Bone marrow aspirate smear; cell of interest centered in the field — 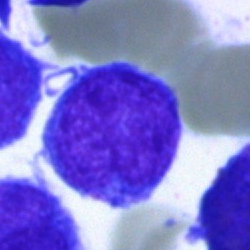
Morphology consistent with a blast cell.